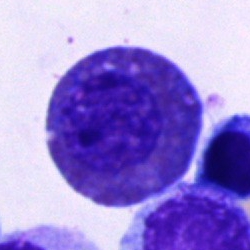 {"cell_type": "eosinophil", "lineage": "myeloid"}